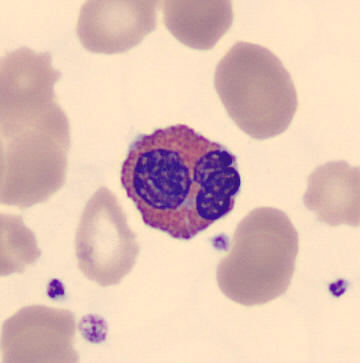
Specimen: peripheral blood smear.
Cell type: eosinophil.

Cropped around one cell · May-Grünwald-Giemsa-stained.